Bone marrow aspirate smear: 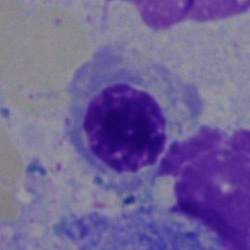
Showing an erythroblast.